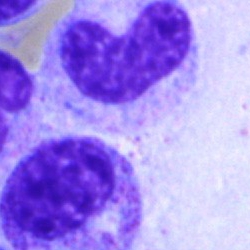
Morphology consistent with a metamyelocyte.